Peripheral blood smear: 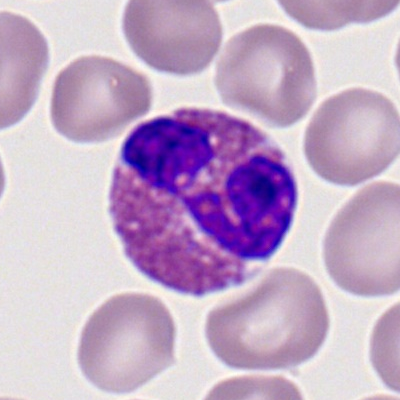 An eosinophil.